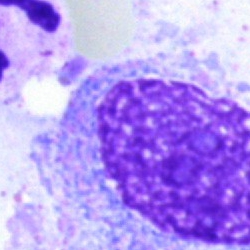 Cell at the center identified as an artefact.